40× oil immersion · bone marrow smear: 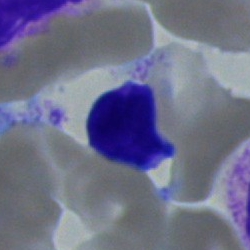Specimen: bone marrow smear.
Cell: lymphocyte.
Lineage: lymphoid.